40× objective, oil immersion · bone marrow aspirate smear · field centered on one cell: 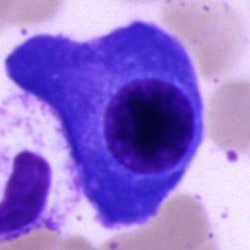Q: What cell is this?
A: This is a plasma cell.